Bone marrow aspirate smear: 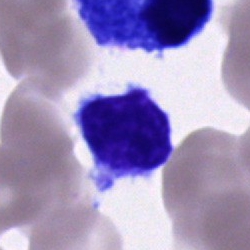

Cell at the center identified as a lymphocyte.